Bone marrow aspirate smear
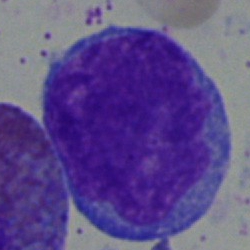 A blast.